Bone marrow aspirate smear.
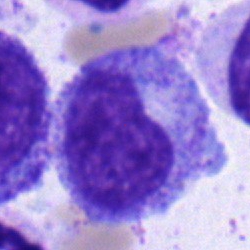
Q: What cell is this?
A: A metamyelocyte.